Bone marrow smear: 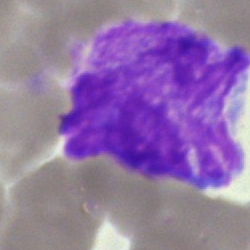
A blast.